Bone marrow smear: 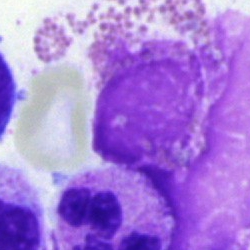
{"cell_type": "artifact"}